Bone marrow smear. Cropped around one cell.
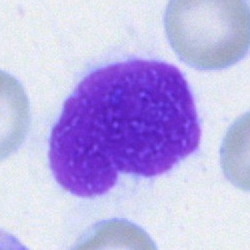 The cell shown is an artifact.